Bone marrow aspirate smear.
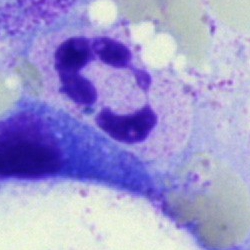The cell shown is a segmented neutrophil.